Cell of interest centered in the field. Bone marrow smear
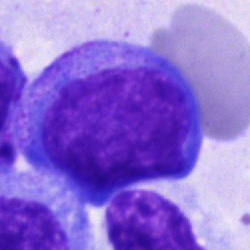 The cell type is blast.